Bone marrow smear. Single-cell crop.
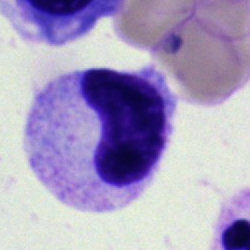 Q: What cell is this?
A: Neutrophil (band).